Bone marrow aspirate smear.
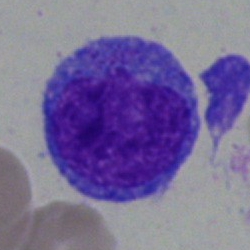
Cell type = blast cell.